Bone marrow smear · 40× objective, oil immersion: 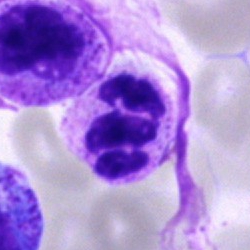 Q: What type of cell is this?
A: A segmented neutrophil.